Cropped around one cell · bone marrow aspirate smear · 250×250 — 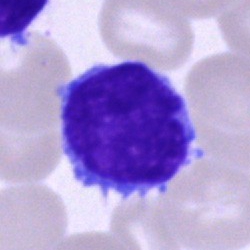 Q: What cell is this?
A: It is a lymphocyte.